Bone marrow aspirate smear.
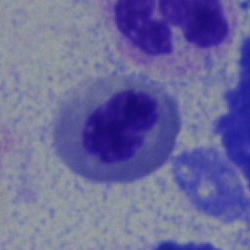 Cell: nucleated red cell.